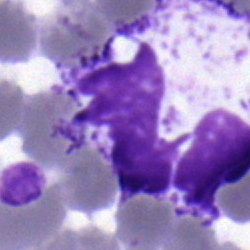Bone marrow smear showing a polymorphonuclear neutrophil.